Bone marrow aspirate smear: 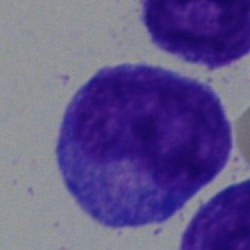

Q: What type of cell is this?
A: A promyelocyte.